Bone marrow aspirate smear · brightfield, 40× oil-immersion objective:
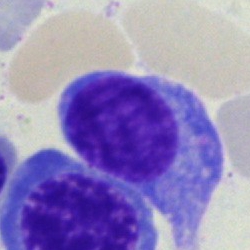
Q: What is shown here?
A: A plasmacyte.